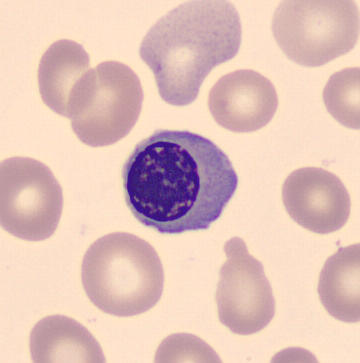Nucleated red cell. Image: Peripheral blood smear.